Peripheral blood smear · Romanowsky-stained.
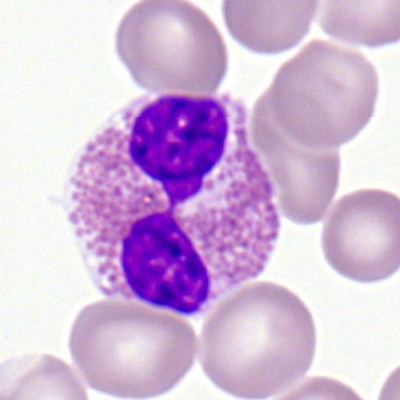Classification: eosinophil.